Bone marrow aspirate smear; 40× oil immersion:
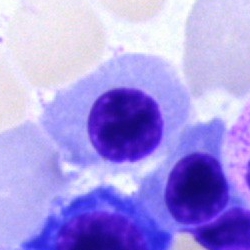

Specimen: bone marrow smear.
Cell type: nucleated red blood cell.
Lineage: erythroid.